Cell of interest centered in the field · 400 by 400 pixels · peripheral blood film
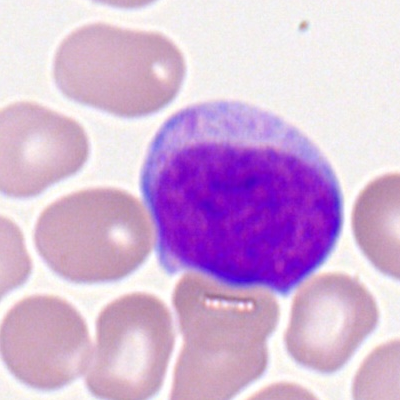
Myeloblast.